May-Grünwald-Giemsa stain · 250 by 250 pixels · bone marrow smear
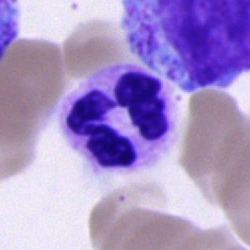 Q: Identify the cell.
A: Polymorphonuclear neutrophil.